Pappenheim-stained. Bone marrow aspirate smear:
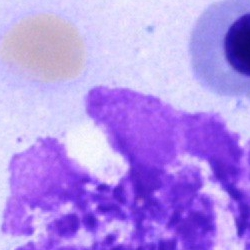
Specimen: bone marrow smear.
Cell: artefact.